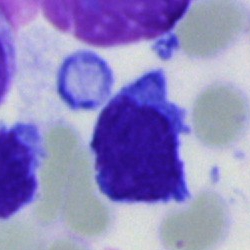
{"cell_type": "blast cell"}